Bone marrow aspirate smear
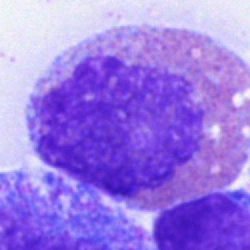
The morphological class is eosinophil.